Peripheral blood smear:
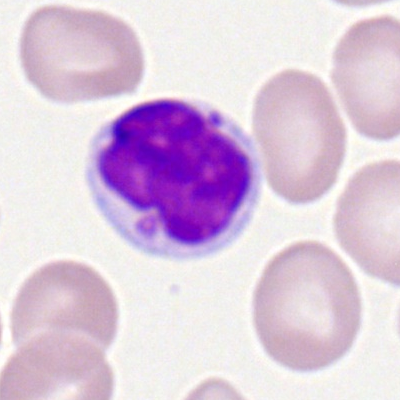 Cell at the center identified as a typical lymphocyte.